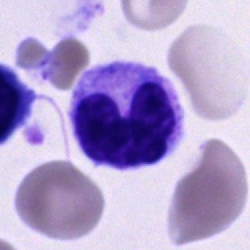An unidentifiable cell on a bone marrow smear.